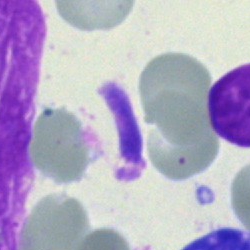 The morphological class is artifact.